Bone marrow aspirate smear: 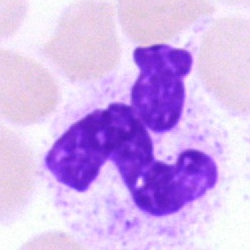
Impression → artifact.